Bone marrow smear:
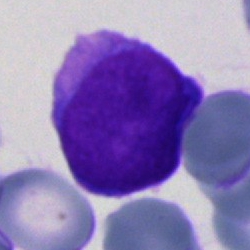

This is a blast.